Bone marrow aspirate smear.
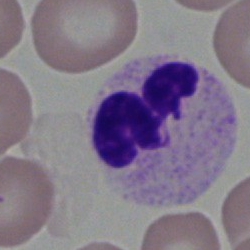
Q: What type of cell is this?
A: It is a polymorphonuclear neutrophil.